Bone marrow smear:
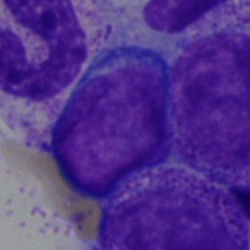 This is a lymphocyte.